Bone marrow aspirate smear.
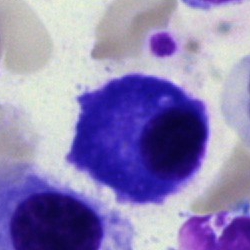
Impression → plasma cell.